May-Grünwald-Giemsa/Pappenheim stain · bone marrow smear · 250 by 250 pixels — 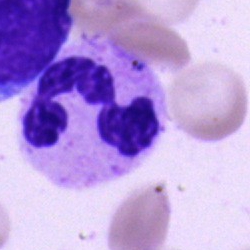

The cell shown is a segmented neutrophil.